Bone marrow smear; single-cell crop: 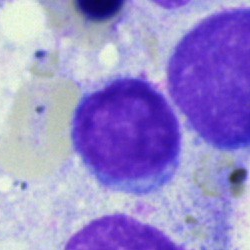Classification — lymphocyte.